Bone marrow smear; 40× objective, oil immersion.
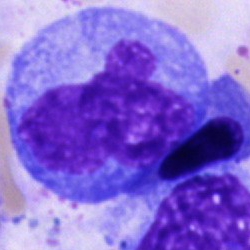
Q: What is the morphological classification of this cell?
A: This is a monocyte.